Bone marrow smear; May-Grünwald-Giemsa/Pappenheim stain.
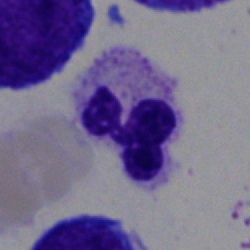
Cell at the center identified as a neutrophil (segmented).